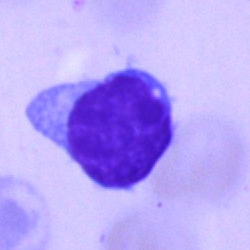

The cell is lymphocyte.